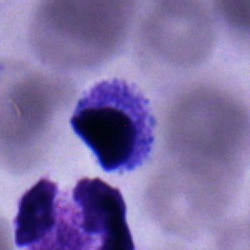Cell type = nucleated red blood cell.